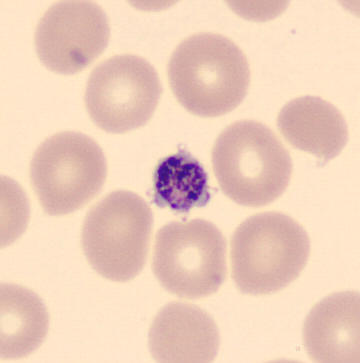
A platelet.